Cell of interest centered in the field. MGG-stained. Bone marrow smear
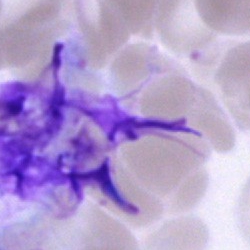

Cell: artefact.